Peripheral blood film
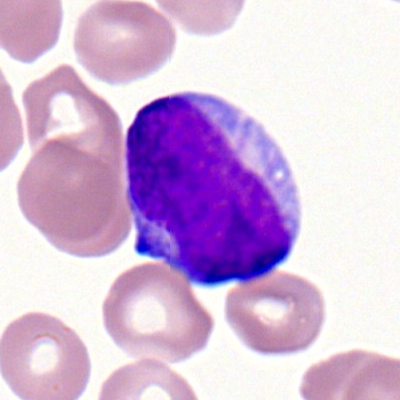
The cell shown is a myeloblast.